Bone marrow smear
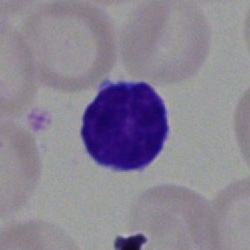Showing a lymphocyte.